Bone marrow aspirate smear
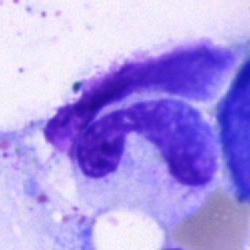 Q: What cell is this?
A: This is a neutrophil (segmented).